Peripheral blood smear · cell of interest centered in the field · 400×400 px.
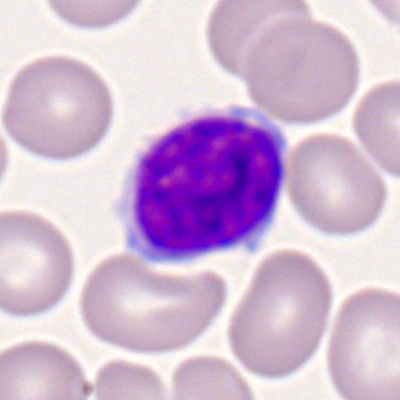

Morphological class: lymphocyte.